Bone marrow smear: 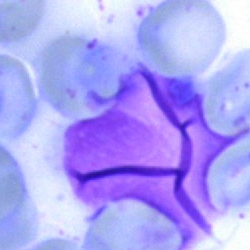 Q: What is shown here?
A: It is an artefact.